Bone marrow aspirate smear: 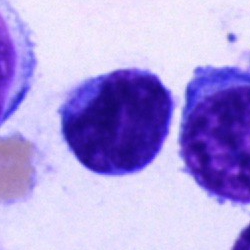
A blast.